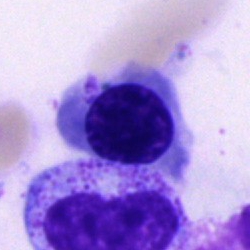

{"cell_type": "nucleated red blood cell", "lineage": "erythroid"}